Bone marrow aspirate smear: 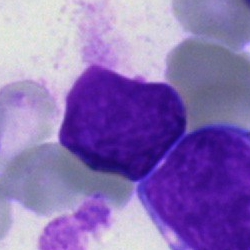

Specimen: bone marrow smear.
Cell type: blast.